Bone marrow smear
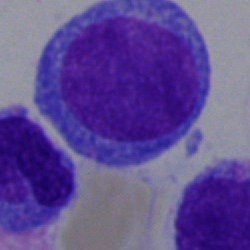

Morphology → blast cell.